Bone marrow smear · 40× oil immersion.
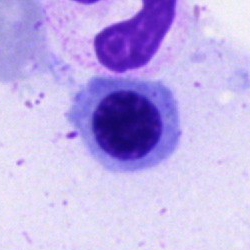

Morphology — nucleated red cell.